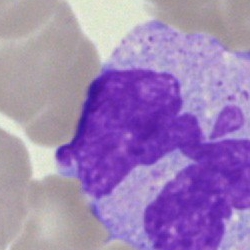 A monocyte on a bone marrow smear.